May-Grünwald-Giemsa/Pappenheim stain; bone marrow aspirate smear; 40× objective, oil immersion
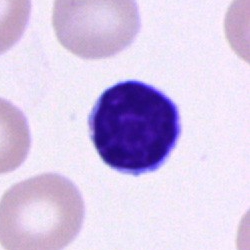

Classification = lymphocyte.